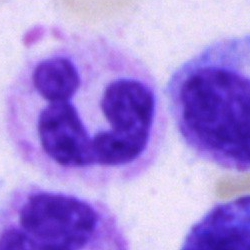
Single-cell crop from a bone marrow smear: polymorphonuclear neutrophil.